Bone marrow aspirate smear
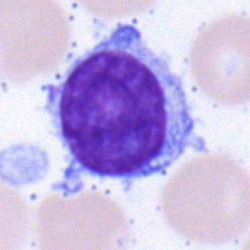

The cell shown is a lymphocyte.